Single-cell crop; MGG-stained; bone marrow smear.
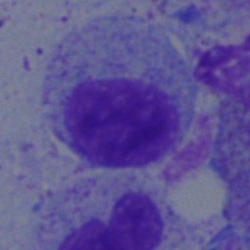

Showing a myelocyte.